Bone marrow smear.
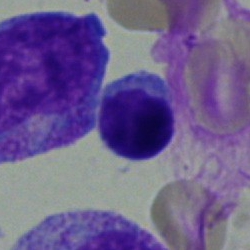

Q: What is the morphological classification of this cell?
A: A lymphocyte.